40× oil immersion · May-Grünwald-Giemsa/Pappenheim stain · bone marrow aspirate smear
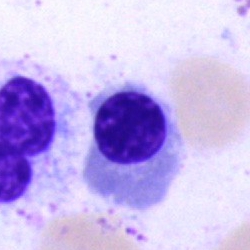

The cell is nucleated red blood cell.